Bone marrow aspirate smear; cropped around one cell — 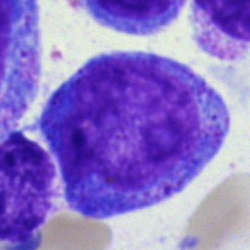

Cell at the center identified as a promyelocyte.